Bone marrow smear. Single-cell crop. 250 by 250 pixels: 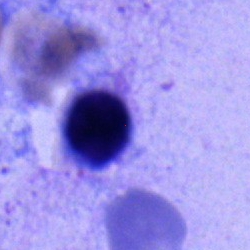Impression → lymphocyte.